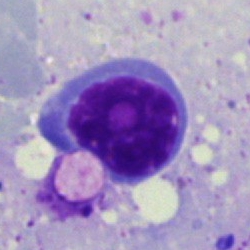 Bone marrow aspirate smear, cell at the center — erythroblast.